Bone marrow aspirate smear. Field centered on one cell.
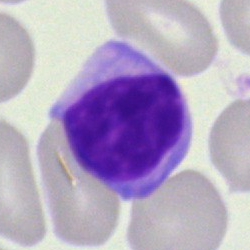Specimen: bone marrow aspirate smear.
Morphological class: lymphocyte.